Bone marrow smear — 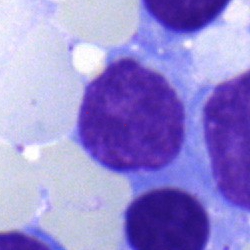Cell: lymphocyte.